Field centered on one cell · 250×250 · bone marrow smear:
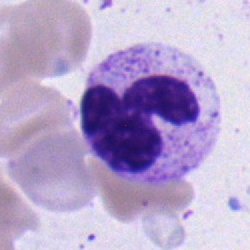

Cell type: segmented neutrophil.